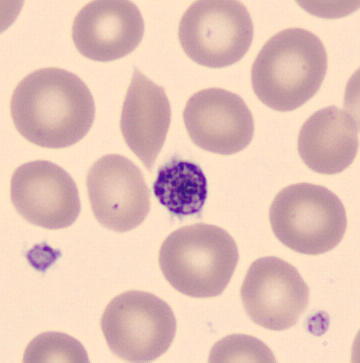Classification = platelet.
Peripheral blood film. CellaVision DM96 digital cell image. MGG stain.